Bone marrow aspirate smear; 250 by 250 pixels; field centered on one cell
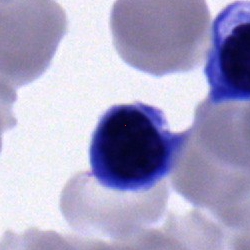 {"cell_type": "normoblast"}